Brightfield, 40× oil-immersion objective; bone marrow aspirate smear — 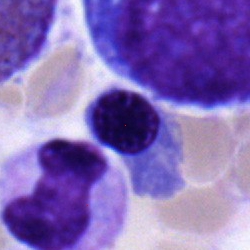

Morphology consistent with an erythroblast.